Bone marrow smear · 250×250
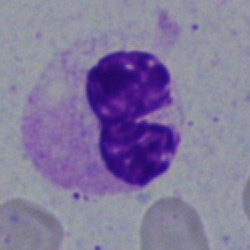
Cell type = polymorphonuclear neutrophil.